Bone marrow smear.
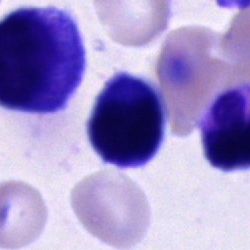
Showing an unidentifiable cell.